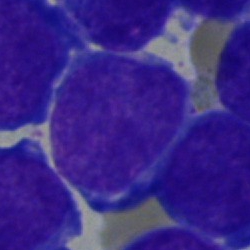
This is a blast cell.